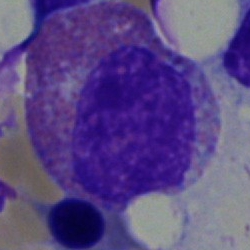 Classification: eosinophilic granulocyte.